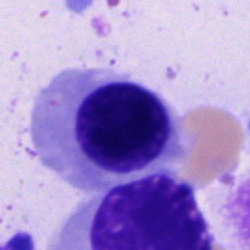
{"cell_type": "nucleated red blood cell", "lineage": "erythroid"}